Bone marrow aspirate smear · May-Grünwald-Giemsa stain · 40× oil immersion
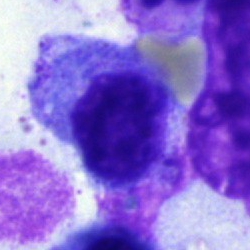

Classification — promyelocyte.